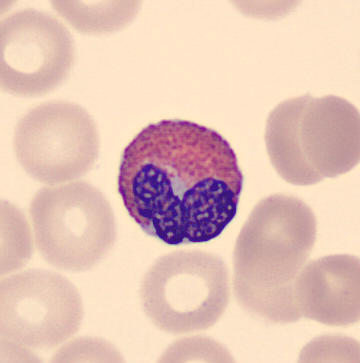
Eosinophil.